Bone marrow smear · cropped around one cell.
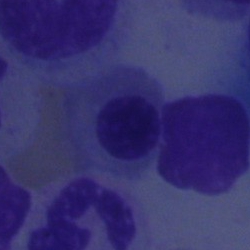 Specimen: bone marrow aspirate smear.
Morphological class: nucleated red blood cell.
Lineage: erythroid.